Automated cell imaging (CellaVision DM96); 360×363; peripheral blood film.
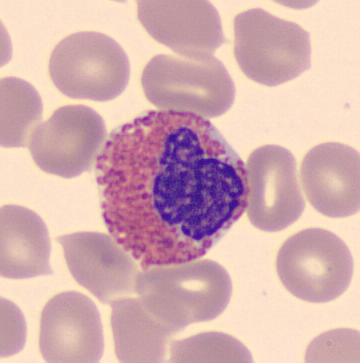

Morphology — eosinophilic granulocyte.